May-Grünwald-Giemsa/Pappenheim stain · bone marrow aspirate smear · field centered on one cell:
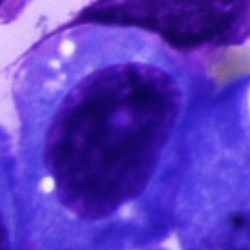

A plasmacyte.